Bone marrow aspirate smear
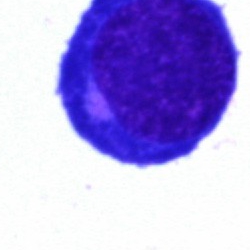 Morphological class = normoblast.